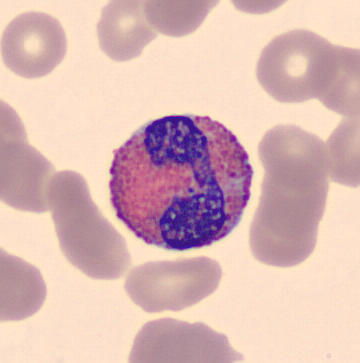Image: Peripheral blood film · cell of interest centered in the field · image size 360×363. This is an eosinophilic granulocyte.